250 by 250 pixels; bone marrow smear.
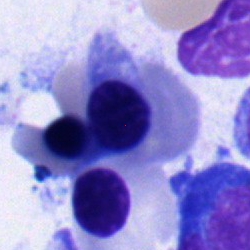

Nucleated red blood cell.